Bone marrow aspirate smear: 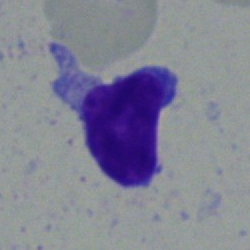
Morphological class — lymphocyte.